Bone marrow smear. May-Grünwald-Giemsa/Pappenheim stain
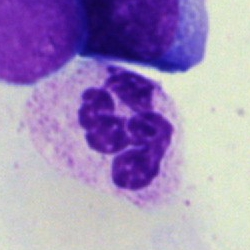A polymorphonuclear neutrophil.